Brightfield, 40× oil-immersion objective; bone marrow smear — 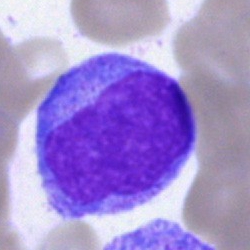 Specimen: bone marrow smear.
Cell type: blast.